Cell of interest centered in the field. Bone marrow aspirate smear — 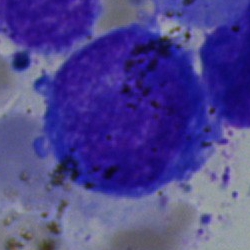
A blast cell.